Brightfield microscopy, 40× oil immersion. Bone marrow aspirate smear: 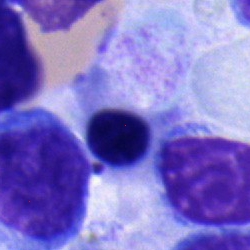 Specimen: bone marrow aspirate smear.
Cell type: normoblast.